Bone marrow smear — 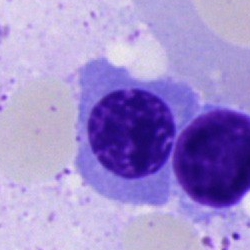Specimen: bone marrow smear.
Morphological class: blast.